Bone marrow aspirate smear; May-Grünwald-Giemsa stain — 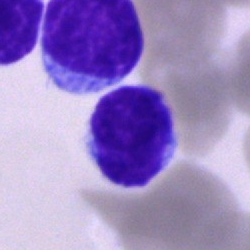{"cell_type": "lymphocyte"}